Bone marrow aspirate smear
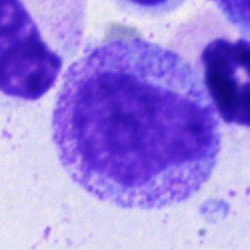

Impression → progranulocyte.